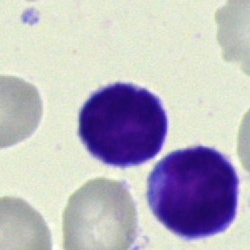
Impression → lymphocyte.